Field centered on one cell · bone marrow smear · brightfield microscopy, 40× oil immersion:
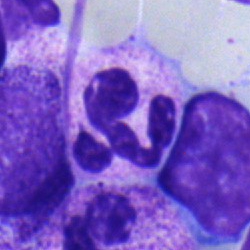 Specimen: bone marrow smear.
Cell type: polymorphonuclear neutrophil.